Bone marrow smear
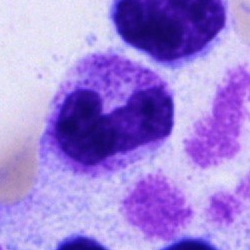

Cell type — polymorphonuclear neutrophil.